Bone marrow smear.
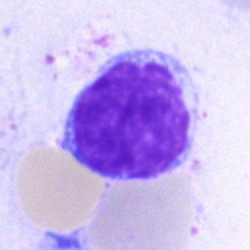The cell shown is a lymphocyte.